250×250; May-Grünwald-Giemsa stain; bone marrow aspirate smear:
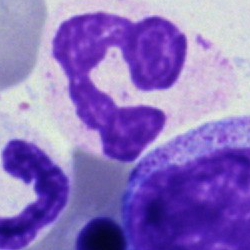Morphology — segmented neutrophil.